Brightfield, 40× oil-immersion objective. May-Grünwald-Giemsa stain. Bone marrow smear — 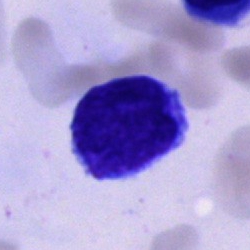
Q: What is the morphological classification of this cell?
A: It is a lymphocyte.